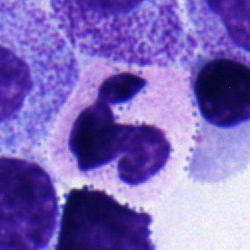 Cell = neutrophil (segmented).